Bone marrow aspirate smear: 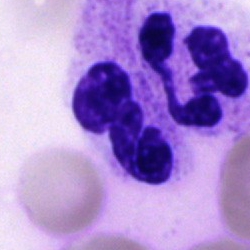
Cell at the center identified as a neutrophil (segmented).